Bone marrow aspirate smear · cell of interest centered in the field: 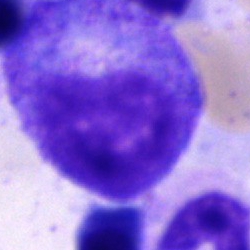 Q: What is shown here?
A: Promyelocyte.